Bone marrow aspirate smear: 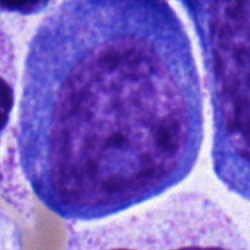Q: What is shown here?
A: It is a progranulocyte.